Bone marrow aspirate smear; cell of interest centered in the field
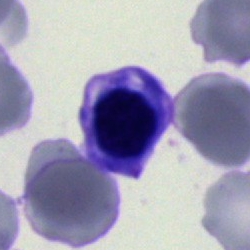 This is an erythroblast.